Bone marrow aspirate smear: 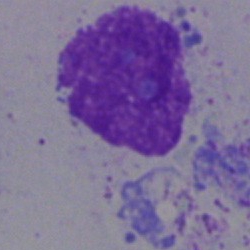
Impression — artifact.